Bone marrow smear.
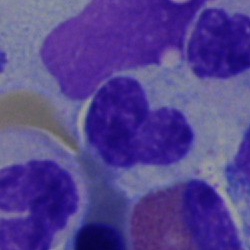 Specimen: bone marrow smear.
Cell type: band neutrophil.